Bone marrow smear; May-Grünwald-Giemsa stain; image size 250×250: 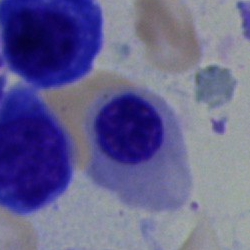
Morphological class: nucleated red blood cell.